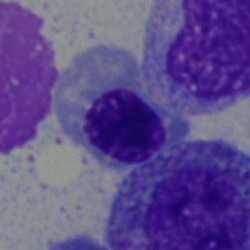

Specimen: bone marrow aspirate smear.
Morphological class: nucleated red cell.
Lineage: erythroid.